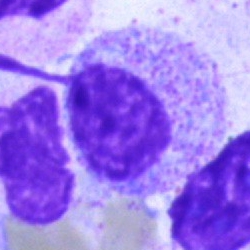A myelocyte on a bone marrow smear.